Bone marrow aspirate smear. Field centered on one cell: 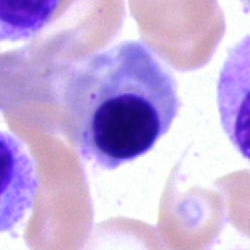Nucleated red blood cell.